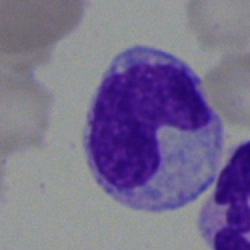

Cell at the center identified as a band neutrophil.